Brightfield, 40× oil-immersion objective · bone marrow aspirate smear.
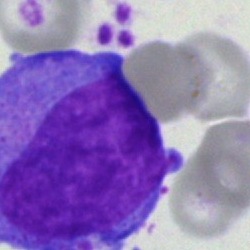
Q: What is the morphological classification of this cell?
A: A cell not matching the other categories.